Bone marrow aspirate smear
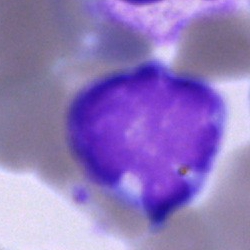 The cell shown is an artefact.